250×250 px; bone marrow smear; May-Grünwald-Giemsa/Pappenheim stain
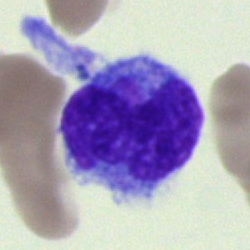The classification is monocyte.